Pappenheim-stained. Bone marrow smear. Single-cell crop — 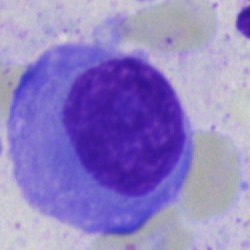 Showing a plasmacyte.